Field centered on one cell · 400×400 · peripheral blood smear
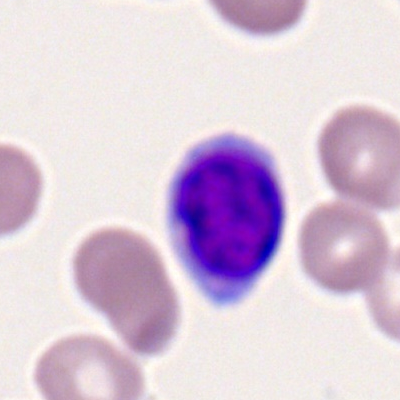

Q: What is the morphological classification of this cell?
A: A lymphocyte.